Bone marrow aspirate smear — 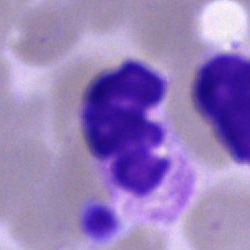

Q: What is shown here?
A: A neutrophil (segmented).